Bone marrow smear · brightfield microscopy, 40× oil immersion: 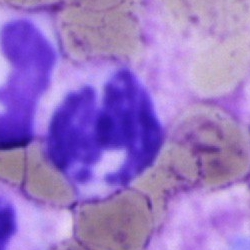Cell at the center identified as a neutrophil (segmented).